Peripheral blood smear · May-Grünwald-Giemsa-stained — 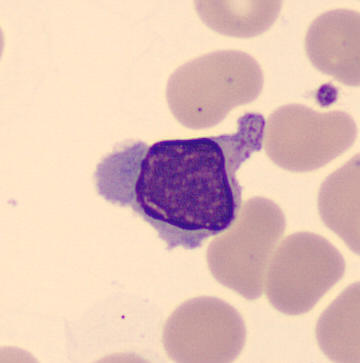 Lymphocyte.